Bone marrow smear — 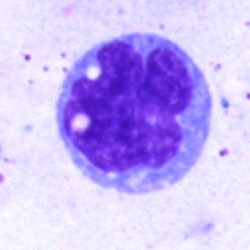A monocyte.